Bone marrow aspirate smear
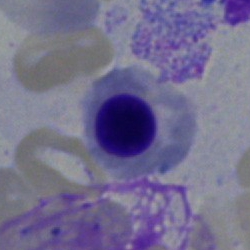
The morphological class is nucleated red cell.